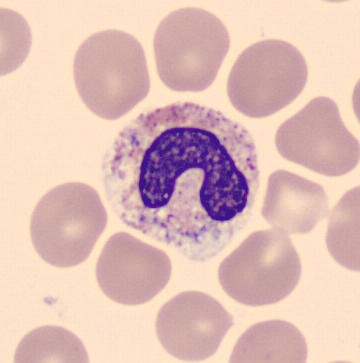
Band neutrophil.

Preparation: CellaVision DM96; peripheral blood film.